250×250 · bone marrow smear · MGG-stained
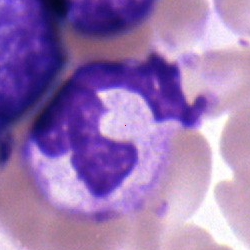

Polymorphonuclear neutrophil.